Bone marrow aspirate smear
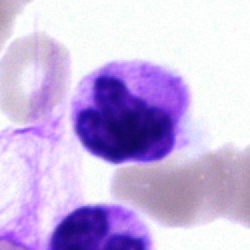Cell: segmented neutrophil.